Bone marrow aspirate smear. Field centered on one cell — 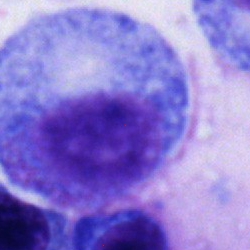Classification — promyelocyte.